Peripheral blood smear · M8 digital microscope (Precipoint), 100× oil immersion · 400×400 px
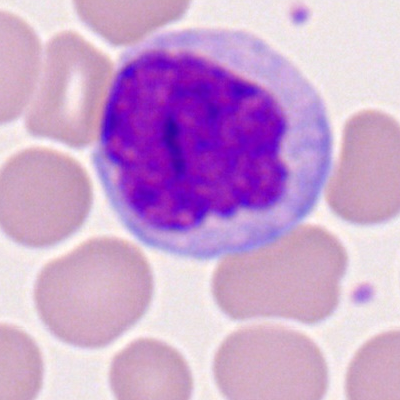
This is a monocyte.